Bone marrow aspirate smear; brightfield microscopy, 40× oil immersion
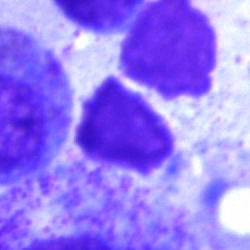

The cell shown is an artifact.